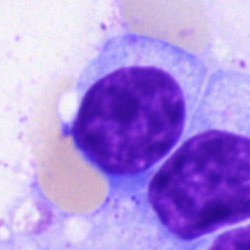
Morphology → lymphocyte.